Bone marrow aspirate smear — 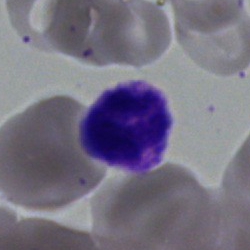 The classification is polymorphonuclear neutrophil.